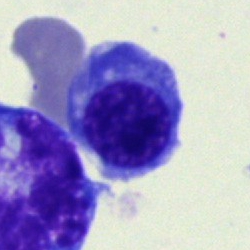
Morphological class: nucleated red cell.